Bone marrow aspirate smear:
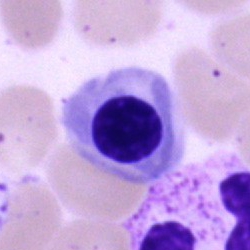
Specimen: bone marrow aspirate smear.
Classification: nucleated red blood cell.
Lineage: erythroid.